Bone marrow aspirate smear; Pappenheim-stained; image size 250×250:
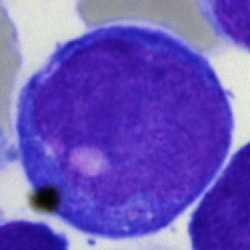 Q: What cell is this?
A: Proerythroblast.